Bone marrow smear · brightfield, 40× oil-immersion objective:
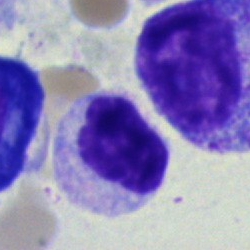 Impression — myelocyte.